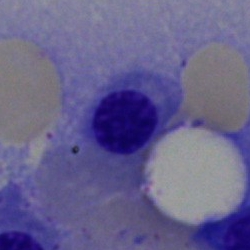 Classification — nucleated red blood cell.